Bone marrow smear · image size 250×250:
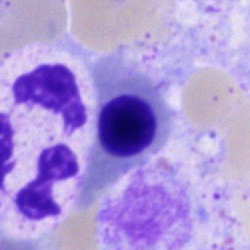

Morphological class — nucleated red blood cell.